250×250. Bone marrow smear.
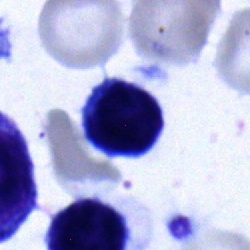 Showing a lymphocyte.